Bone marrow aspirate smear · 250 by 250 pixels.
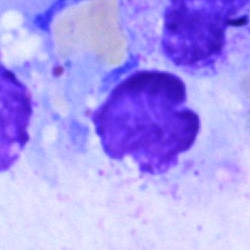 The cell shown is an artifact.